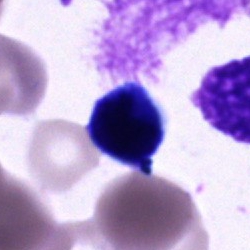 Bone marrow aspirate smear, cell at the center — unidentifiable cell.